Bone marrow aspirate smear:
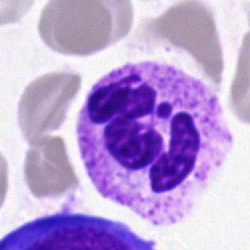Showing a neutrophil (segmented).